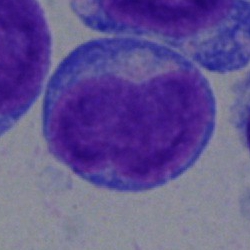The cell shown is a blast.